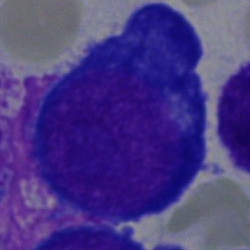Specimen: bone marrow smear.
Morphological class: normoblast.
Lineage: erythroid.